Bone marrow aspirate smear: 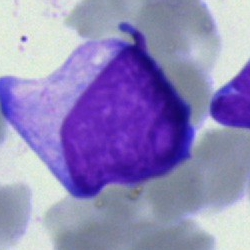The morphological class is blast.